Bone marrow smear.
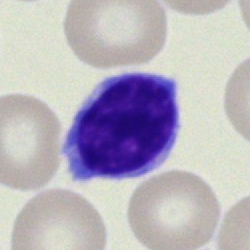
Morphological class — lymphocyte.